Bone marrow aspirate smear: 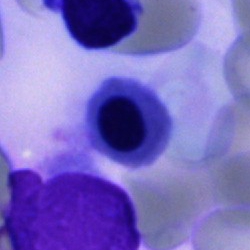Morphology consistent with a nucleated red blood cell.